Cropped around one cell · bone marrow smear — 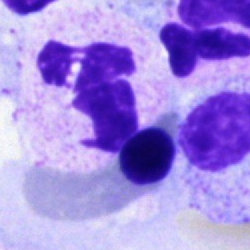

Morphology consistent with a polymorphonuclear neutrophil.